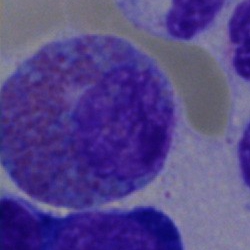
Specimen: bone marrow aspirate smear.
Cell: eosinophil.